Bone marrow smear.
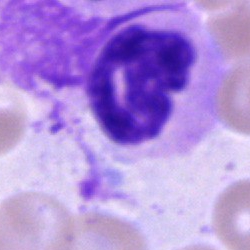 Morphological class — polymorphonuclear neutrophil.